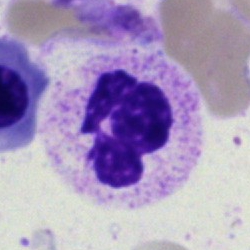 Classification — segmented neutrophil.